Bone marrow aspirate smear. 250×250. May-Grünwald-Giemsa stain: 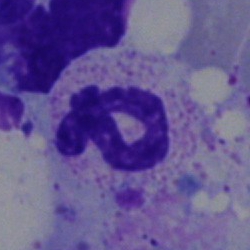{"cell_type": "polymorphonuclear neutrophil"}